Bone marrow aspirate smear. Single-cell crop — 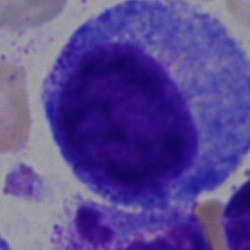

Progranulocyte.